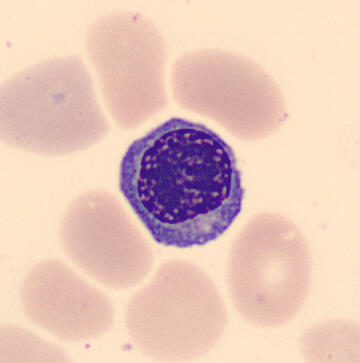This is a normoblast.
Peripheral blood film; 360×363.